Cell of interest centered in the field · bone marrow smear: 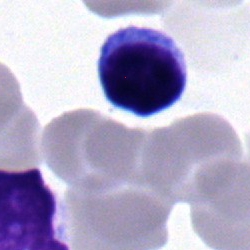
Q: What type of cell is this?
A: A lymphocyte.